Bone marrow smear. Pappenheim-stained. 250×250 px.
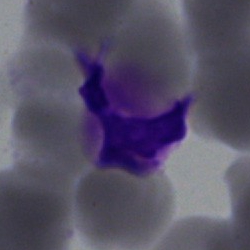The cell shown is an artefact.